Bone marrow aspirate smear
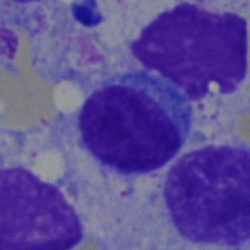Morphological class — lymphocyte.